Bone marrow aspirate smear:
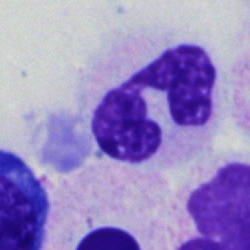
Q: What cell is this?
A: This is a polymorphonuclear neutrophil.